250 by 250 pixels. Bone marrow aspirate smear. Cropped around one cell.
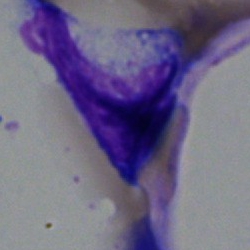 The cell is artefact.